Field centered on one cell · bone marrow aspirate smear:
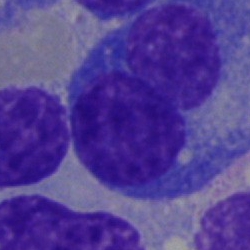

Showing a plasmacyte.